May-Grünwald-Giemsa stain · bone marrow aspirate smear:
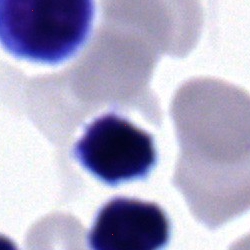

A lymphocyte.